Bone marrow smear; 250×250.
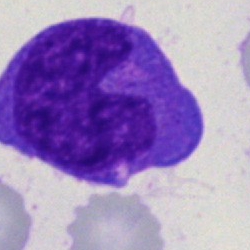

Q: What is shown here?
A: A monocyte.